Bone marrow aspirate smear.
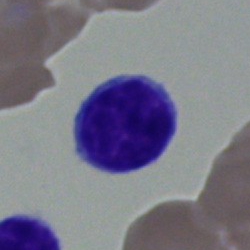 Cell: lymphocyte.